250×250 px. May-Grünwald-Giemsa stain. Bone marrow aspirate smear:
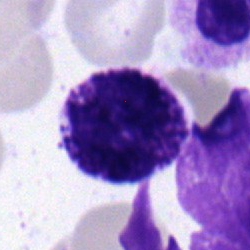

The cell shown is a basophil.